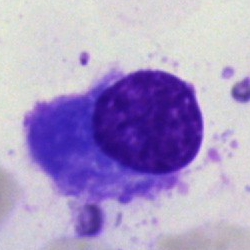Morphological class = plasmacyte.